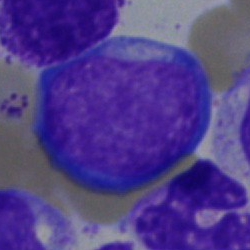
Specimen: bone marrow aspirate smear.
Morphological class: blast cell.